100× oil immersion, 14.14 px/µm; peripheral blood film — 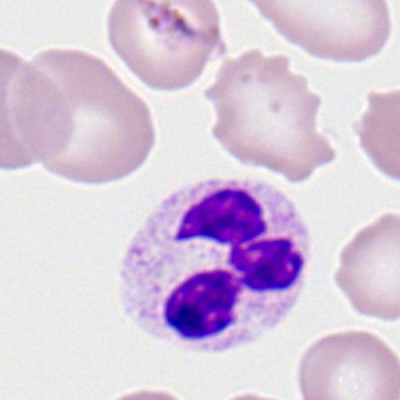 This is a neutrophil (segmented).